Bone marrow aspirate smear — 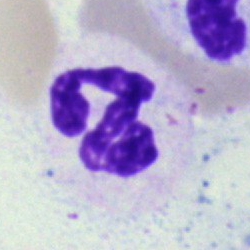{"cell_type": "polymorphonuclear neutrophil"}